Bone marrow aspirate smear; brightfield microscopy, 40× oil immersion.
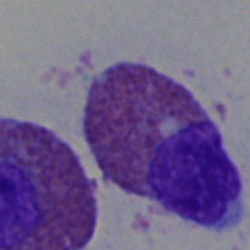 An eosinophilic granulocyte.